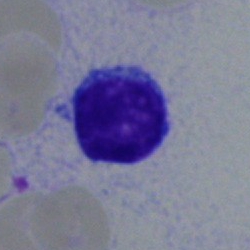

Impression → lymphocyte.